Peripheral blood smear
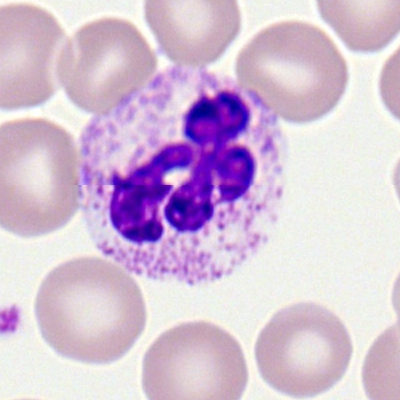
Morphology consistent with a neutrophil (segmented).